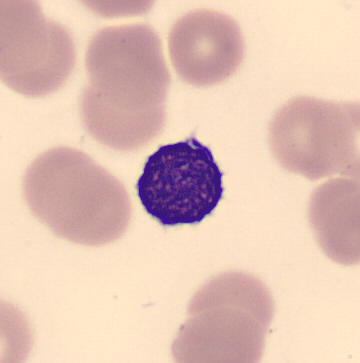 Impression — lymphocyte.

Image: Peripheral blood film.